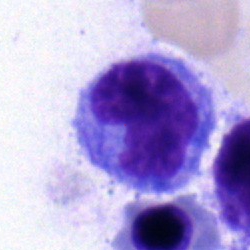
Cell at the center identified as a monocyte.